400×400. Peripheral blood film.
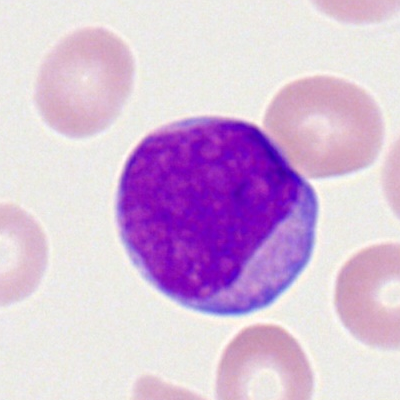

Morphological class — myeloblast.